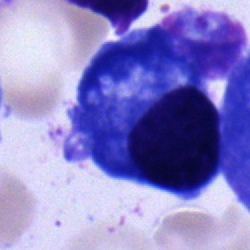
Cell type — plasma cell.